Bone marrow aspirate smear; brightfield microscopy, 40× oil immersion: 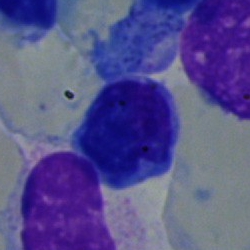
Specimen: bone marrow aspirate smear.
Classification: lymphocyte.
Lineage: lymphoid.